Bone marrow smear
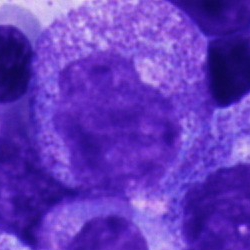
Q: Which cell type is shown here?
A: Progranulocyte.